Bone marrow smear:
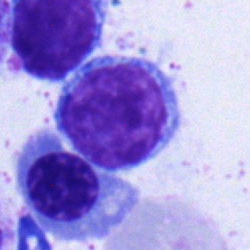Impression → lymphocyte.